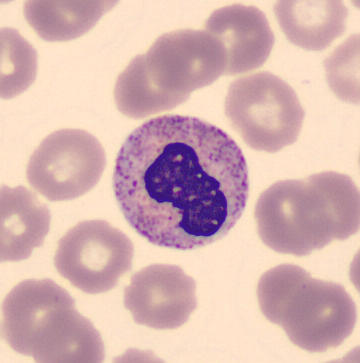
Impression → neutrophil (band). Image: May-Grünwald-Giemsa-stained. Peripheral blood film.